Bone marrow aspirate smear
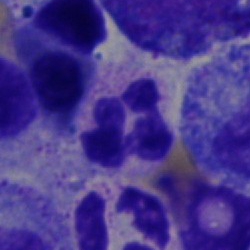A polymorphonuclear neutrophil.